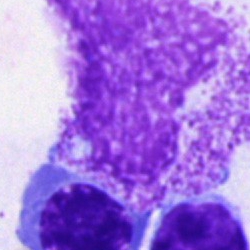

Morphology consistent with an artifact.